Bone marrow aspirate smear — 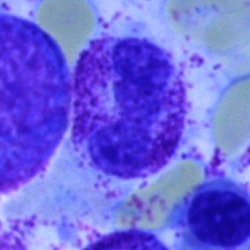 {"cell_type": "polymorphonuclear neutrophil", "lineage": "myeloid"}